250×250 · bone marrow aspirate smear.
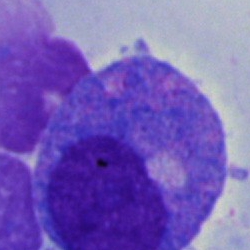Cell — promyelocyte.